Bone marrow aspirate smear · field centered on one cell.
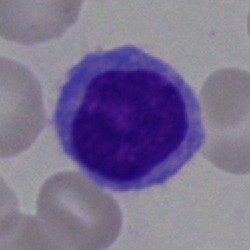
The classification is lymphocyte.